Cell of interest centered in the field · image size 250×250 · bone marrow smear: 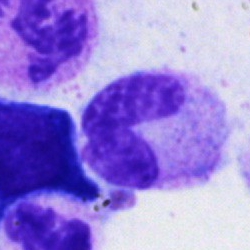

Impression — stab cell.